Bone marrow aspirate smear · field centered on one cell · May-Grünwald-Giemsa stain: 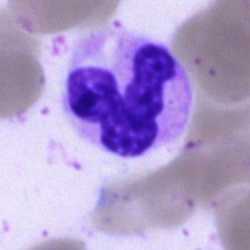

Q: What is shown here?
A: This is a segmented neutrophil.